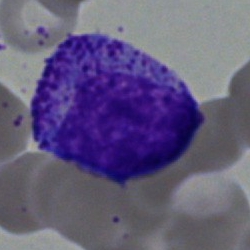Classification: myelocyte.